Bone marrow smear:
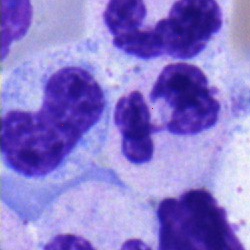
A metamyelocyte.